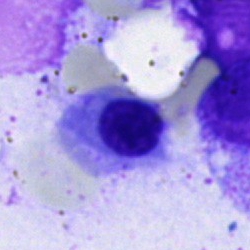 Q: What type of cell is this?
A: Erythroblast.